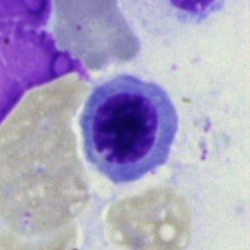 Bone marrow smear showing a nucleated red cell.